Bone marrow aspirate smear · 250×250:
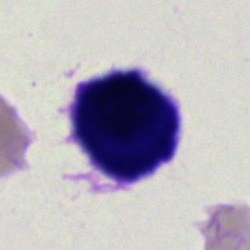Morphology consistent with an artifact.